Bone marrow smear · field centered on one cell.
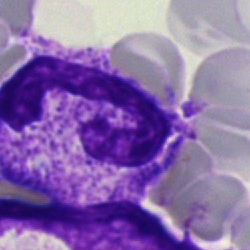
Q: What cell is this?
A: Segmented neutrophil.